Bone marrow aspirate smear
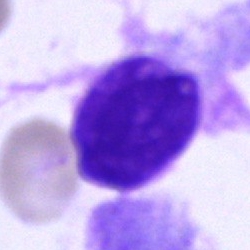Artefact.